Peripheral blood film.
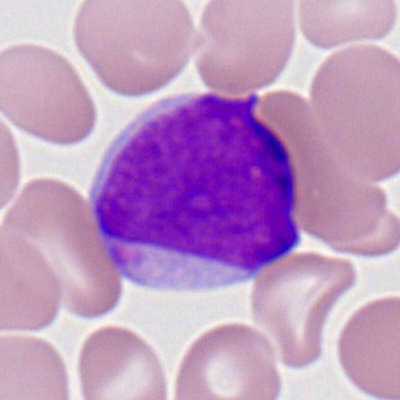
Cell type — myeloid blast.